Bone marrow smear — 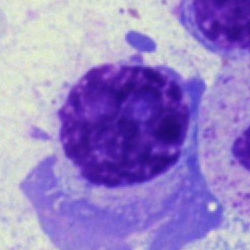 Specimen: bone marrow aspirate smear.
Morphological class: plasma cell.